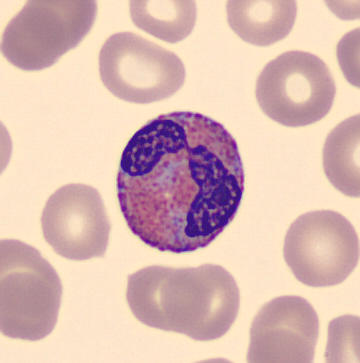Acquisition: Peripheral blood smear; automated cell imaging (CellaVision DM96).

{"cell_type": "eosinophilic granulocyte", "lineage": "myeloid"}